Bone marrow aspirate smear.
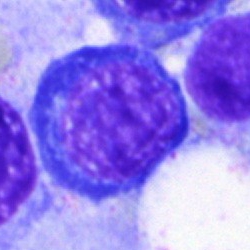
The cell shown is a normoblast.